Bone marrow smear — 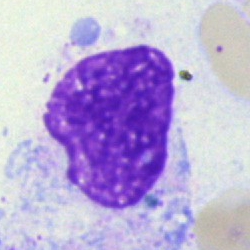

{"cell_type": "artifact"}